Bone marrow aspirate smear — 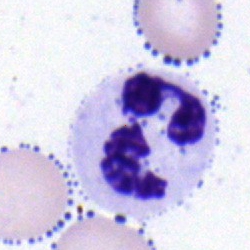
Specimen: bone marrow smear.
Cell type: polymorphonuclear neutrophil.
Lineage: myeloid.